Bone marrow smear:
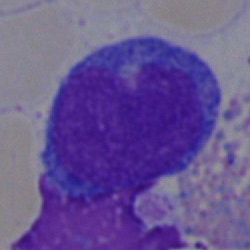

Specimen: bone marrow smear.
Cell: blast.